Bone marrow smear. Pappenheim-stained — 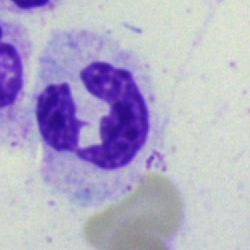 Q: Identify the cell.
A: A polymorphonuclear neutrophil.